Bone marrow smear — 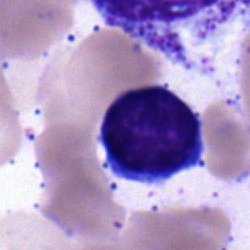
Cell at the center identified as a lymphocyte.